Bone marrow aspirate smear; May-Grünwald-Giemsa/Pappenheim stain.
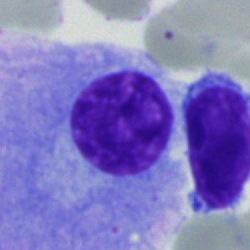 Classification — plasma cell.